Peripheral blood film — 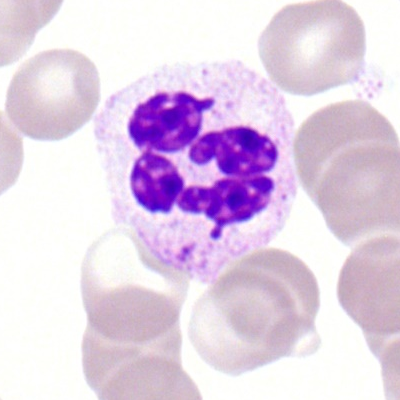{"cell_type": "segmented neutrophil", "lineage": "myeloid"}